Bone marrow smear
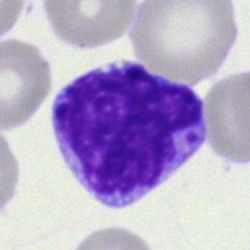 This is a blast cell.